Peripheral blood smear.
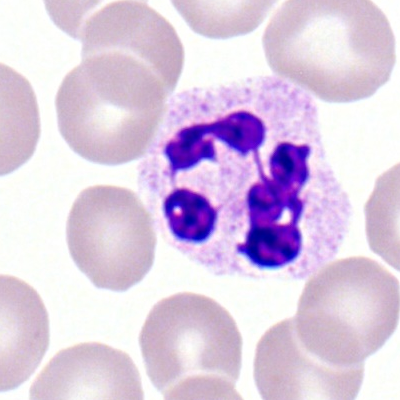Cell = neutrophil (segmented).